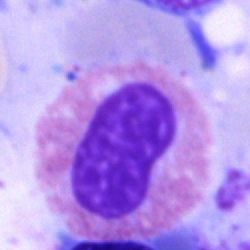
Cell = eosinophilic granulocyte.